Bone marrow aspirate smear · MGG-stained: 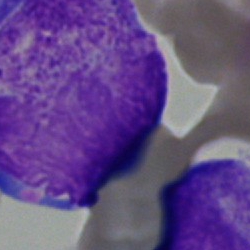The morphological class is blast.